40× oil immersion. Bone marrow aspirate smear.
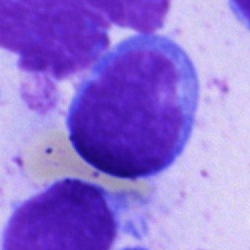
Specimen: bone marrow aspirate smear.
Cell type: blast.